Bone marrow smear. Pappenheim-stained
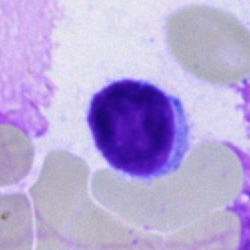

A lymphocyte.